Bone marrow smear. May-Grünwald-Giemsa/Pappenheim stain:
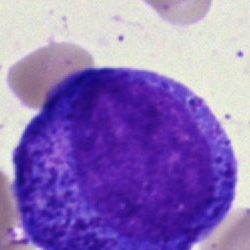A progranulocyte.